Bone marrow smear — 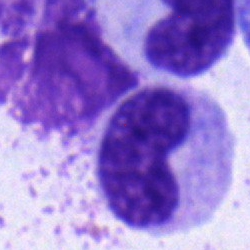Q: What is shown here?
A: A metamyelocyte.